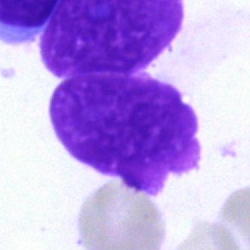
{"cell_type": "artifact"}